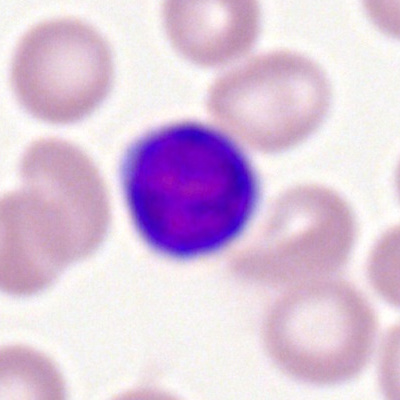Typical lymphocyte.